40× objective, oil immersion; bone marrow smear
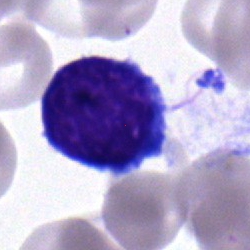Q: What cell is this?
A: It is a pronormoblast.